Bone marrow aspirate smear.
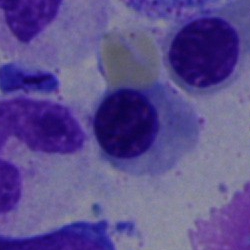
Q: What type of cell is this?
A: It is a nucleated red cell.